40× objective, oil immersion · bone marrow aspirate smear.
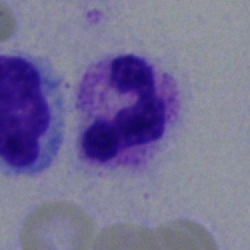

Q: Identify the cell.
A: This is a polymorphonuclear neutrophil.